Bone marrow smear; May-Grünwald-Giemsa/Pappenheim stain; cell of interest centered in the field:
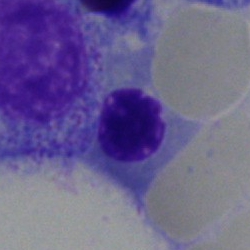

The morphological class is erythroblast.